Bone marrow aspirate smear — 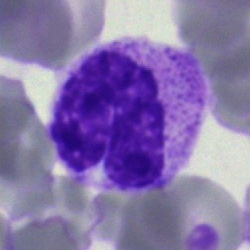Q: What cell is this?
A: It is a neutrophil (segmented).